Bone marrow aspirate smear.
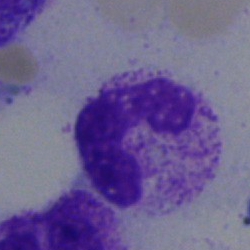
Specimen: bone marrow smear.
Cell: segmented neutrophil.
Lineage: myeloid.